Bone marrow smear.
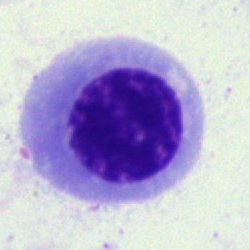

Impression → erythroblast.